Bone marrow aspirate smear · May-Grünwald-Giemsa/Pappenheim stain
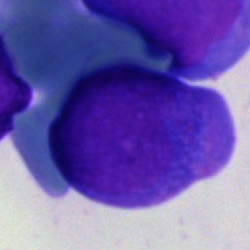
Blast.